Bone marrow smear
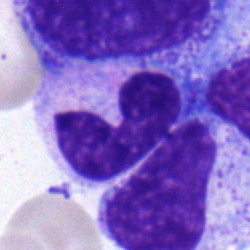 Q: Which cell type is shown here?
A: This is a neutrophil (band).